250×250 px; bone marrow aspirate smear: 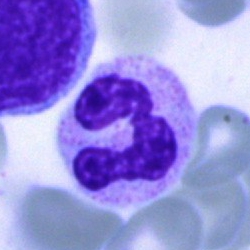
A segmented neutrophil.